40× objective, oil immersion; bone marrow smear
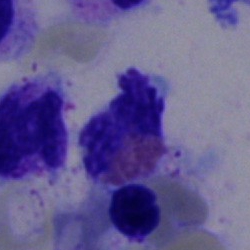
An eosinophil.